Peripheral blood film:
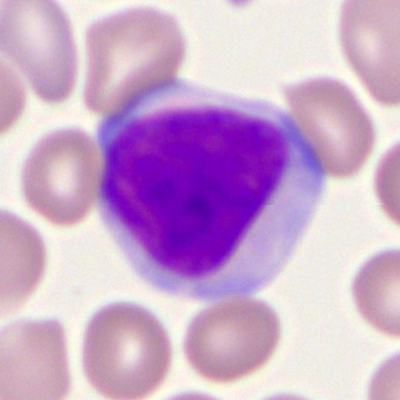

{"cell_type": "myeloblast", "lineage": "myeloid"}